Bone marrow aspirate smear.
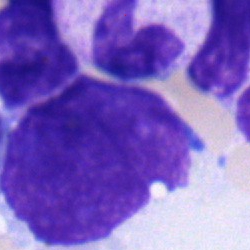{"cell_type": "neutrophil (band)"}